Bone marrow smear.
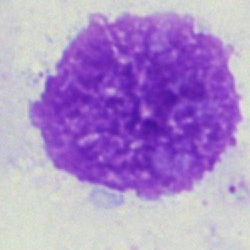

Cell type = artifact.